Bone marrow smear · brightfield microscopy, 40× oil immersion.
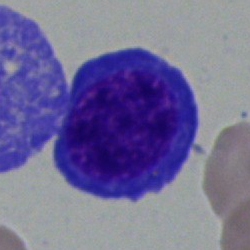
Morphological class = normoblast.